Bone marrow smear — 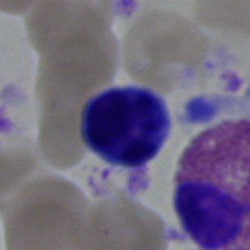The cell is lymphocyte.